Bone marrow smear · cell of interest centered in the field — 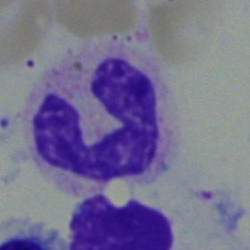The cell shown is a neutrophil (band).